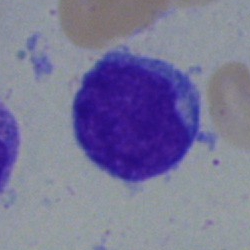

Specimen: bone marrow smear.
Morphological class: blast cell.